Bone marrow smear. 250×250 px — 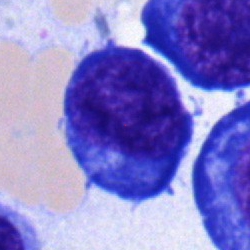
The cell shown is a pronormoblast.